Bone marrow smear: 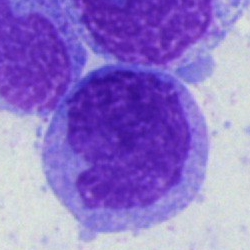
Q: What is shown here?
A: It is a monocyte.